Bone marrow smear
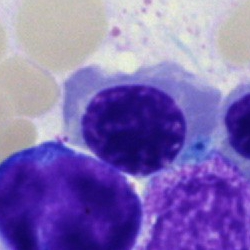 Q: What is the morphological classification of this cell?
A: Erythroblast.